Bone marrow aspirate smear.
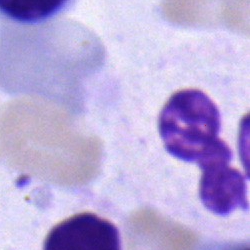 Morphology consistent with a segmented neutrophil.